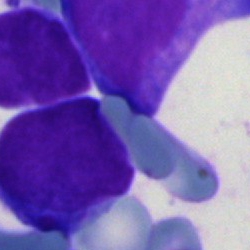

A blast cell on a bone marrow smear.